Peripheral blood film.
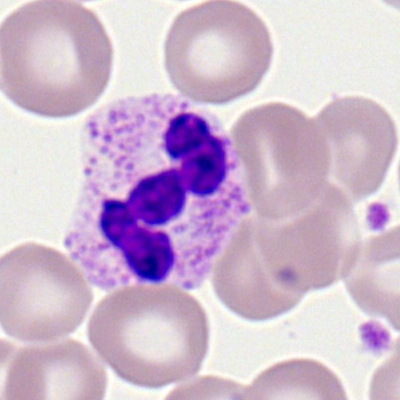Specimen: peripheral blood film.
Classification: neutrophil (segmented).